May-Grünwald-Giemsa stain. Bone marrow aspirate smear — 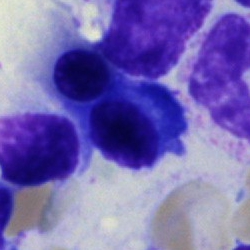 Morphology — plasmacyte.